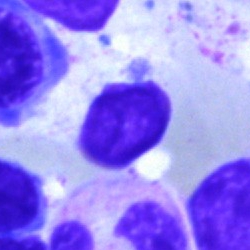{"cell_type": "lymphocyte", "lineage": "lymphoid"}